Peripheral blood film.
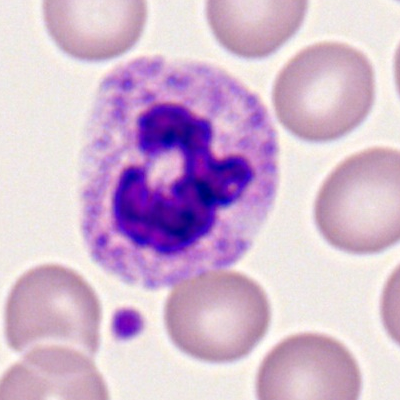
Cell — segmented neutrophil.